Bone marrow aspirate smear · field centered on one cell.
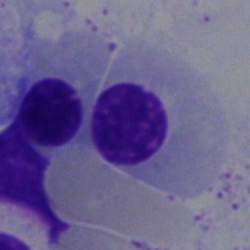Showing a normoblast.